Bone marrow smear
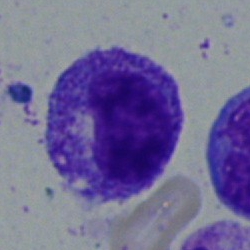 Impression → myelocyte.